Brightfield microscopy, 40× oil immersion. May-Grünwald-Giemsa/Pappenheim stain. Bone marrow aspirate smear — 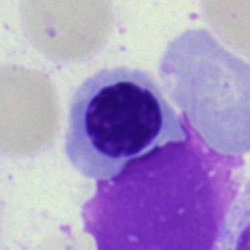Nucleated red cell.